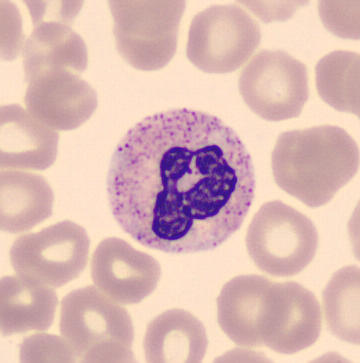 Cell type = band-form neutrophil.
Acquisition: Peripheral blood film. Cell of interest centered in the field. Automated cell imaging (CellaVision DM96).